Image size 400×400. Peripheral blood smear:
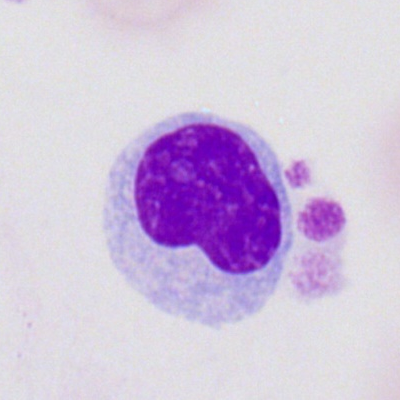 Q: What type of cell is this?
A: This is a lymphocyte.